Romanowsky-stained; peripheral blood smear.
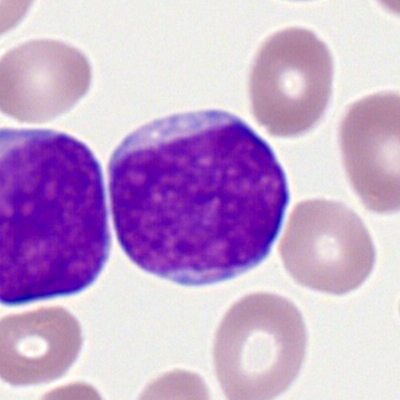 Morphological class = myeloid blast.